Cropped around one cell. Bone marrow smear. Image size 250×250.
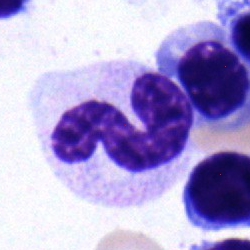

The classification is band-form neutrophil.